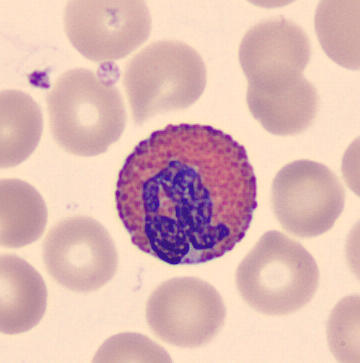 Q: Identify the cell.
A: This is an eosinophil.
Peripheral blood smear. Single-cell crop.